Peripheral blood film · automated cell imaging (CellaVision DM96):
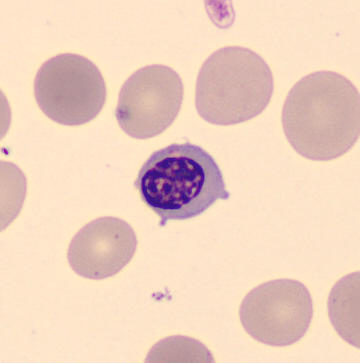
Cell type = erythroblast.